May-Grünwald-Giemsa/Pappenheim stain; bone marrow aspirate smear: 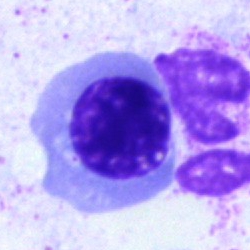{"cell_type": "nucleated red cell", "lineage": "erythroid"}